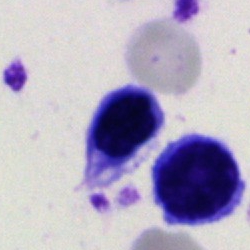The cell type is normoblast.